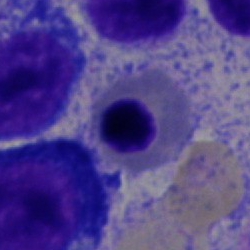
{"cell_type": "nucleated red cell"}